Bone marrow aspirate smear · 250×250 px — 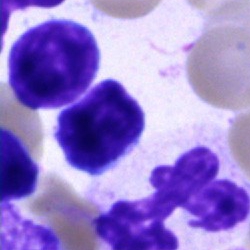 Showing a lymphocyte.